Peripheral blood smear.
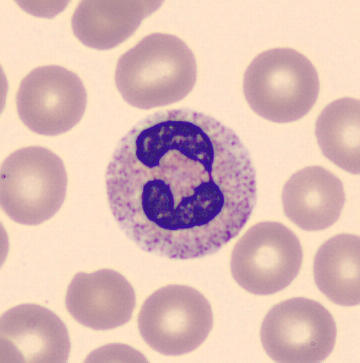 Specimen: peripheral blood smear.
Classification: neutrophil (segmented).